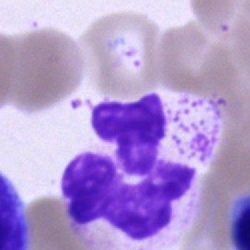 Morphology consistent with a polymorphonuclear neutrophil.